Bone marrow aspirate smear:
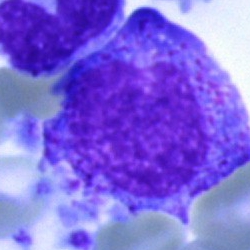
Q: What is the morphological classification of this cell?
A: Progranulocyte.